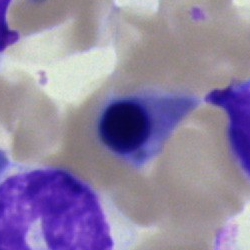Specimen: bone marrow aspirate smear.
Cell type: nucleated red blood cell.
Lineage: erythroid.